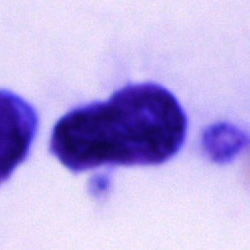

Cell — unidentifiable cell.